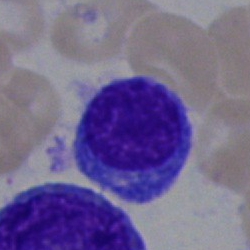Q: What type of cell is this?
A: Plasmacyte.